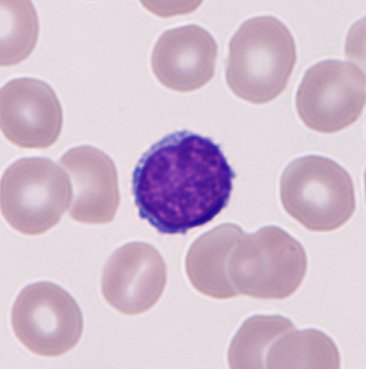

Acquisition: Peripheral blood smear; image size 366×369.
{"cell_type": "lymphocyte", "lineage": "lymphoid"}